Bone marrow smear; brightfield, 40× oil-immersion objective; image size 250×250 — 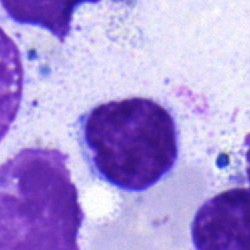{"cell_type": "lymphocyte", "lineage": "lymphoid"}